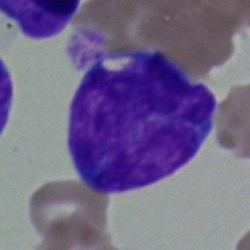 Bone marrow aspirate smear, cell at the center — blast.